Peripheral blood film.
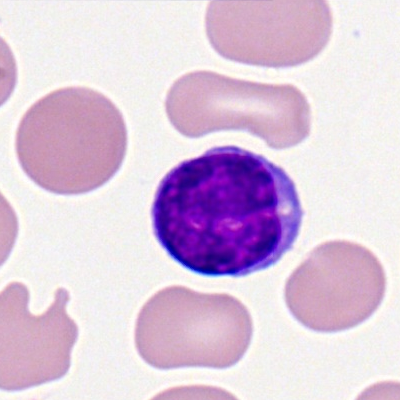Classification — lymphocyte.